Bone marrow smear: 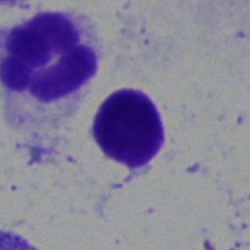 Impression — artifact.